Bone marrow aspirate smear · 40× oil immersion · Pappenheim-stained — 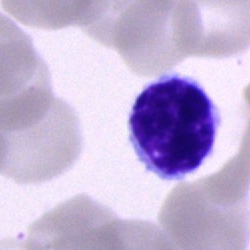 Lymphocyte.